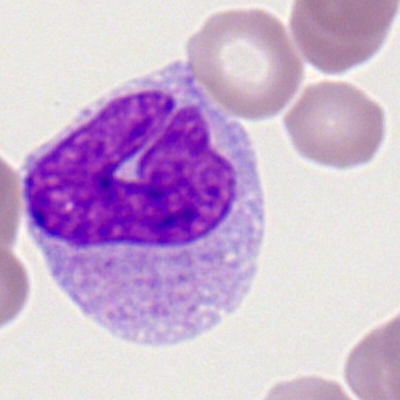

Cell at the center identified as a monocyte.